Bone marrow smear
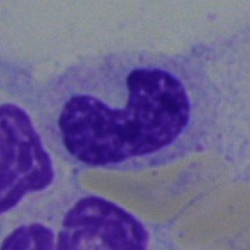 Morphological class: band neutrophil.